Bone marrow smear — 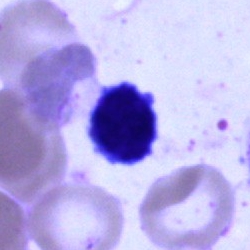 Impression — polymorphonuclear neutrophil.